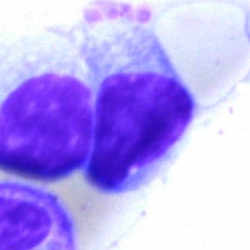

Specimen: bone marrow aspirate smear.
Morphological class: lymphocyte.